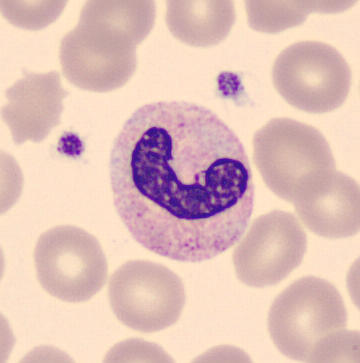
Cell type: stab cell.

Field centered on one cell. Peripheral blood smear.